Bone marrow aspirate smear · field centered on one cell
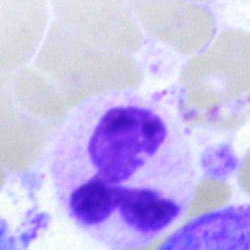 This is a neutrophil (segmented).